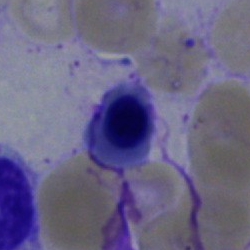

Q: What is shown here?
A: A nucleated red cell.